Bone marrow aspirate smear.
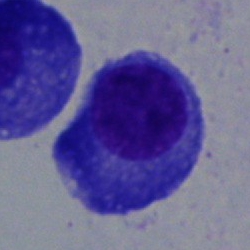Plasma cell.